Bone marrow smear — 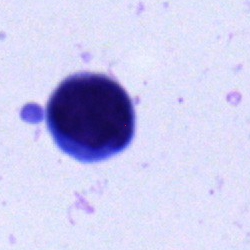

This is a lymphocyte.